40× oil immersion. May-Grünwald-Giemsa stain. Bone marrow smear — 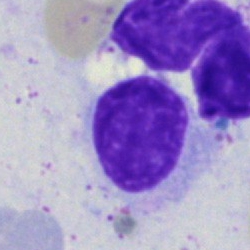

This is a lymphocyte.